MGG-stained; bone marrow smear — 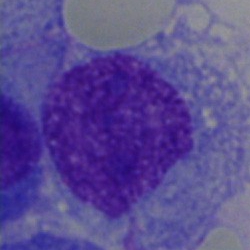
Plasma cell.